Bone marrow aspirate smear: 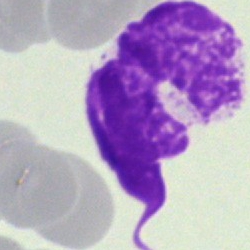Showing an artefact.